Bone marrow aspirate smear
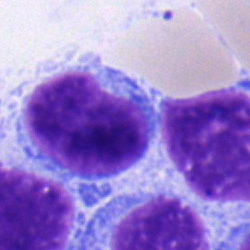
Classification: lymphocyte.